Pappenheim-stained; bone marrow smear: 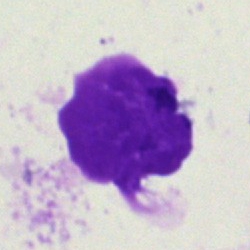

Artifact.